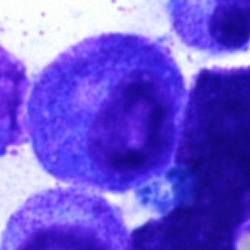Cell — promyelocyte.